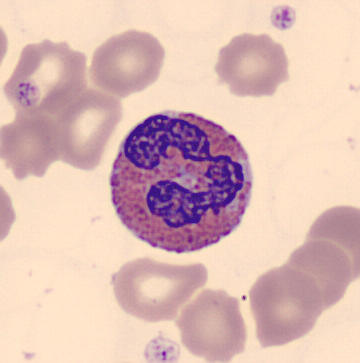

Single-cell crop from a peripheral blood smear: eosinophilic granulocyte.